Bone marrow aspirate smear: 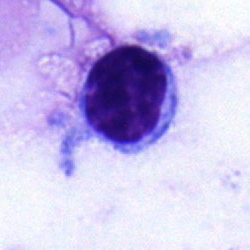

Morphology → lymphocyte.